Bone marrow aspirate smear
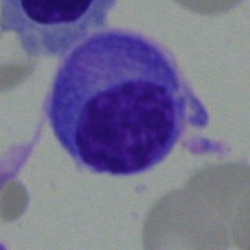

This is a plasma cell.